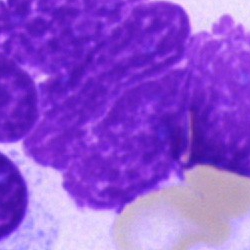
The cell shown is an artefact.